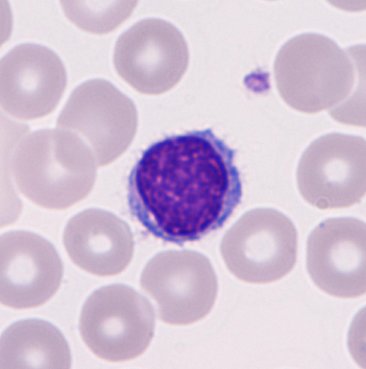 Single-cell crop from a peripheral blood smear: lymphocyte.